Bone marrow smear: 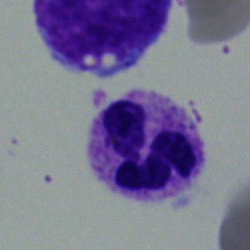
{"cell_type": "segmented neutrophil", "lineage": "myeloid"}